Bone marrow smear:
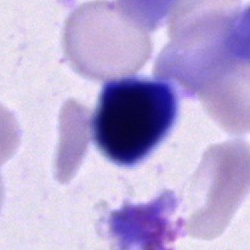Showing an unidentifiable cell.